Bone marrow aspirate smear; Pappenheim-stained — 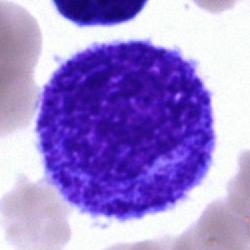 Cell — progranulocyte.